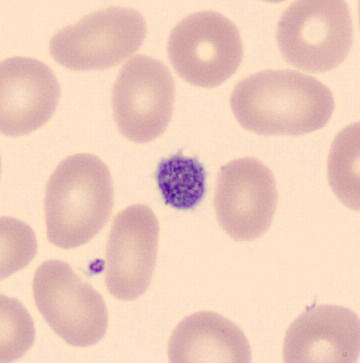 The morphological class is platelet (thrombocyte).